Bone marrow smear: 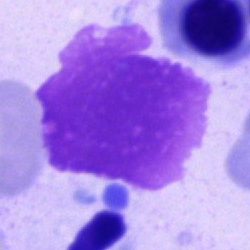 Specimen: bone marrow aspirate smear.
Cell: artifact.